Bone marrow aspirate smear:
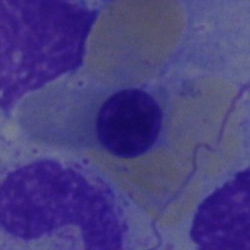

Morphology consistent with a normoblast.